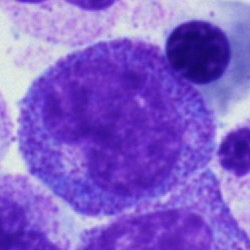
Specimen: bone marrow smear.
Morphological class: progranulocyte.
Lineage: myeloid.